Bone marrow aspirate smear; 250 by 250 pixels
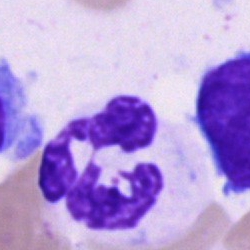
The cell shown is a segmented neutrophil.